Bone marrow smear; 250 by 250 pixels: 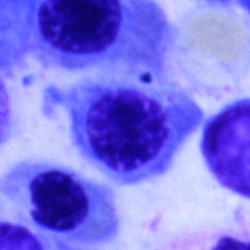
Showing an erythroblast.